Cropped around one cell · bone marrow smear: 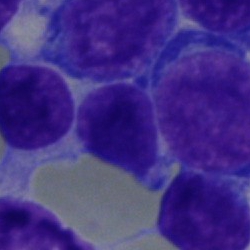 Q: Which cell type is shown here?
A: It is a blast cell.